Bone marrow aspirate smear; brightfield microscopy, 40× oil immersion: 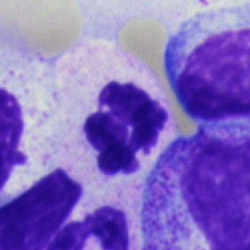
Q: What is shown here?
A: A neutrophil (segmented).